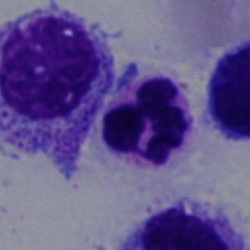
Impression → segmented neutrophil.